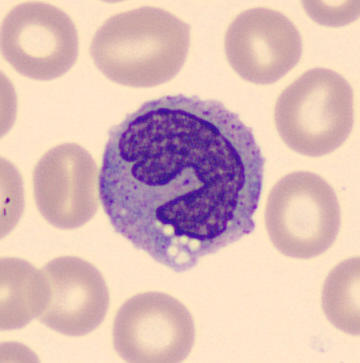
Image: Single-cell crop; peripheral blood film.
{"cell_type": "monocyte"}